Peripheral blood smear — 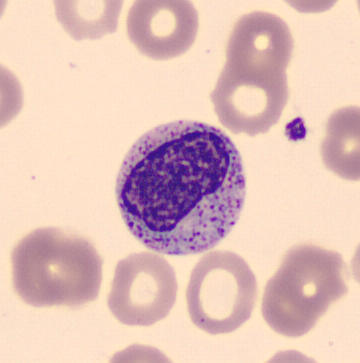

Morphological class: metamyelocyte.